Bone marrow aspirate smear
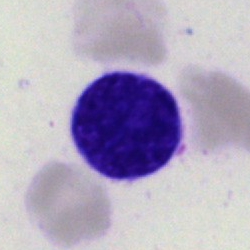This is a lymphocyte.